250×250; bone marrow aspirate smear: 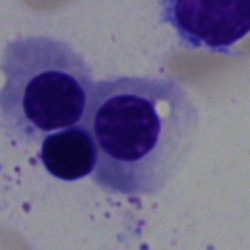Q: What cell is this?
A: This is a nucleated red cell.